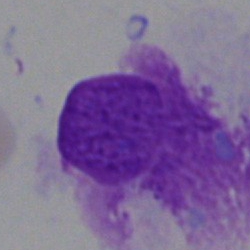Morphology → artefact.